Bone marrow smear. Brightfield, 40× oil-immersion objective: 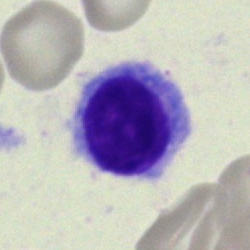Specimen: bone marrow aspirate smear.
Classification: hairy cell.
Lineage: lymphoid.